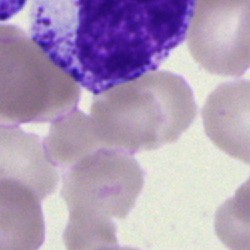 This is an artifact.